Bone marrow smear:
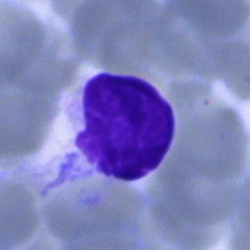

Impression → lymphocyte.